Bone marrow aspirate smear
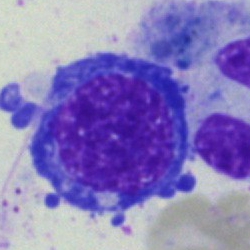
Morphology — erythroblast.